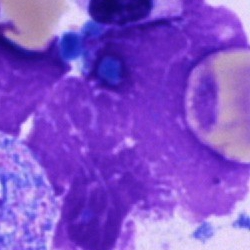
An artefact.